Bone marrow smear · MGG-stained · 250 by 250 pixels:
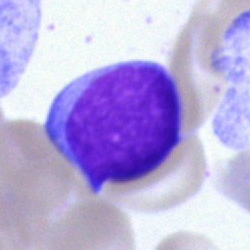Q: What is the morphological classification of this cell?
A: This is a blast cell.